MGG-stained. Bone marrow aspirate smear.
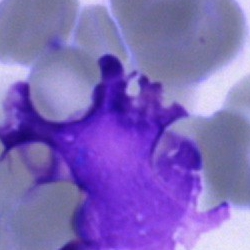 The classification is artifact.